250×250 px · bone marrow smear · single-cell crop.
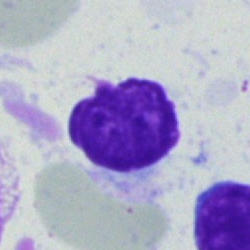 Q: What cell is this?
A: It is a lymphocyte.